Bone marrow aspirate smear; 250×250; brightfield microscopy, 40× oil immersion.
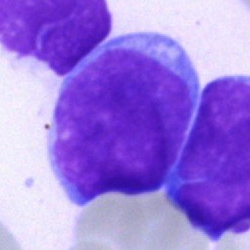
A blast cell.